Bone marrow aspirate smear: 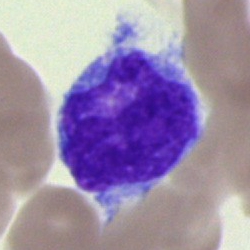
Monocyte.